250 by 250 pixels. Bone marrow smear. 40× objective, oil immersion:
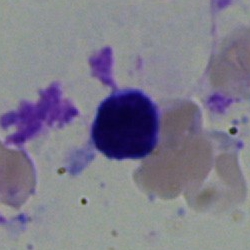

Cell type — lymphocyte.